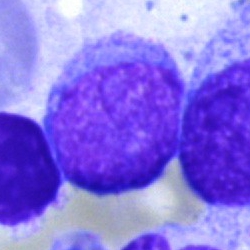
Specimen: bone marrow smear.
Cell type: blast.